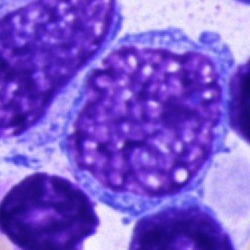

Bone marrow aspirate smear, cell at the center — blast.